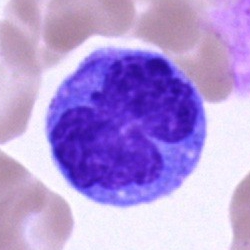Cell at the center identified as a monocyte.